Bone marrow aspirate smear: 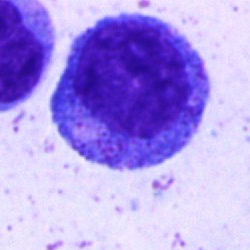Classification: progranulocyte.